Bone marrow aspirate smear.
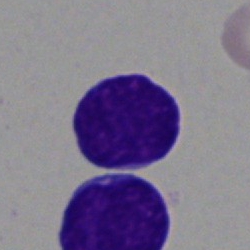Morphology consistent with a blast cell.